Bone marrow smear. Field centered on one cell — 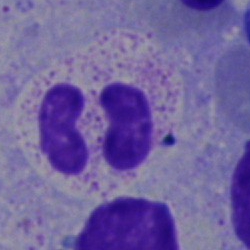 The cell type is artifact.